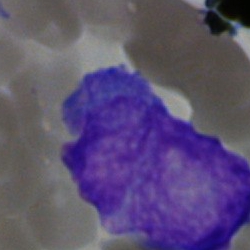 Blast cell.